Bone marrow aspirate smear · 40× oil immersion: 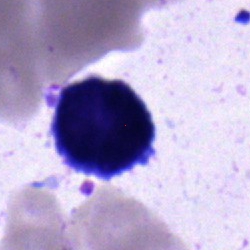
Cell — blast cell.